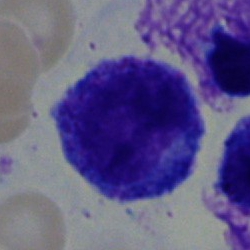Progranulocyte.